Peripheral blood film — 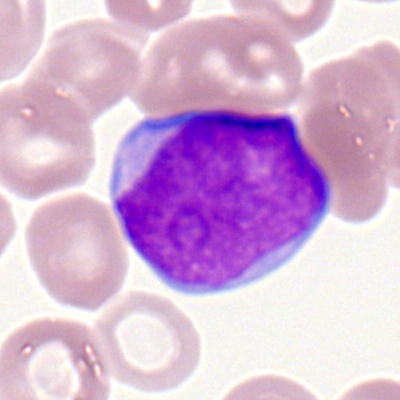Morphology consistent with a myeloblast.